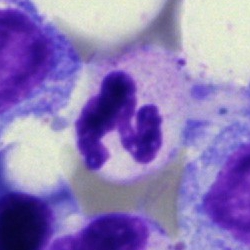

Cell type: segmented neutrophil.